Bone marrow aspirate smear · 250×250:
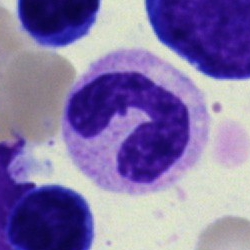
Showing a neutrophil (segmented).